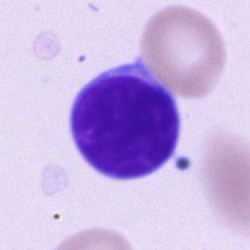
Impression — lymphocyte.